Brightfield, 40× oil-immersion objective; 250×250 px; bone marrow smear: 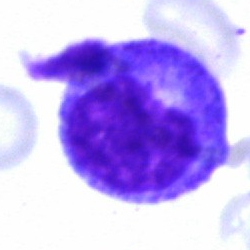This is a progranulocyte.